Bone marrow smear
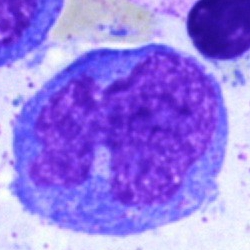Morphology — monocyte.